40× objective, oil immersion; bone marrow smear:
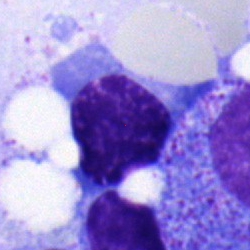Showing a nucleated red blood cell.